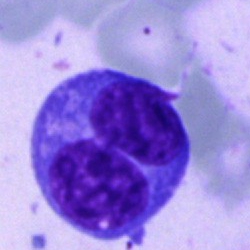

Cell at the center identified as a blast.